Peripheral blood film
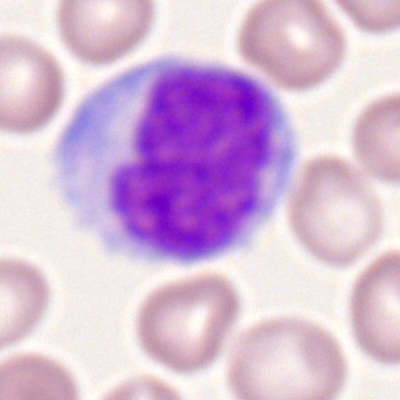 Q: What cell is this?
A: This is a monocyte.